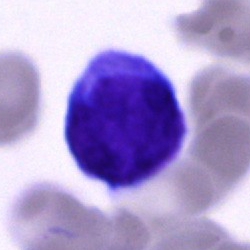

Morphology — blast.